Bone marrow smear; cropped around one cell.
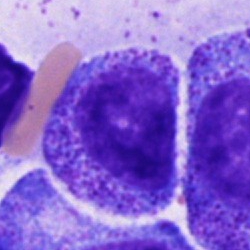Q: What type of cell is this?
A: Progranulocyte.